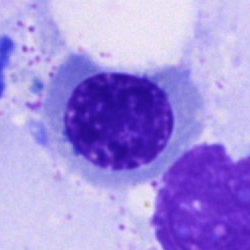
{"cell_type": "nucleated red cell"}